Cropped around one cell; bone marrow smear
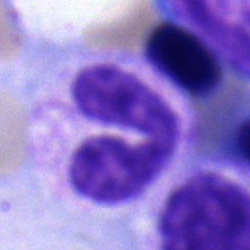
Impression → neutrophil (band).